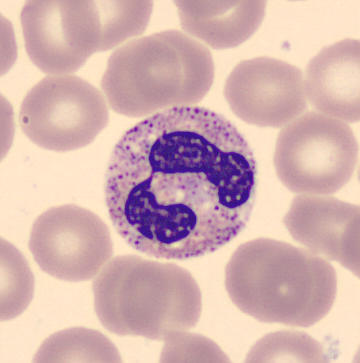Image: Peripheral blood film.
The cell type is neutrophil (segmented).